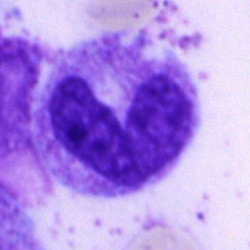 Cell type — band neutrophil.